250×250 · bone marrow aspirate smear:
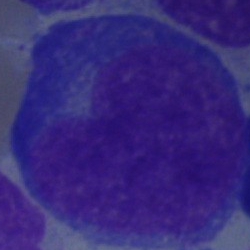 Specimen: bone marrow smear.
Cell: blast.